Cell of interest centered in the field; bone marrow smear
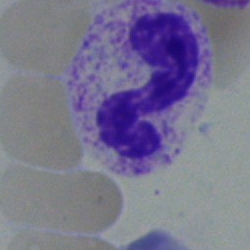Neutrophil (segmented).